Bone marrow smear. 250 by 250 pixels: 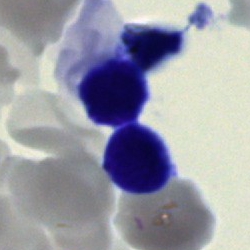

Lymphocyte.